Bone marrow aspirate smear. Image size 250×250. 40× oil immersion.
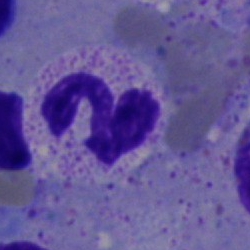Segmented neutrophil.